250×250. May-Grünwald-Giemsa/Pappenheim stain. Bone marrow smear.
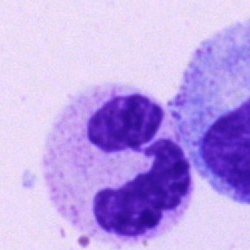 Segmented neutrophil.